Bone marrow aspirate smear.
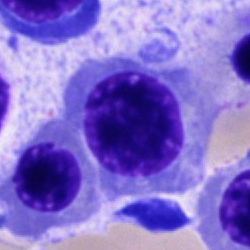
Specimen: bone marrow aspirate smear.
Cell type: nucleated red blood cell.
Lineage: erythroid.